Bone marrow aspirate smear:
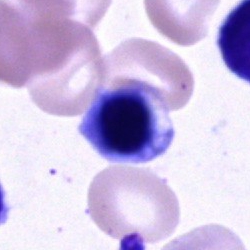

This is a normoblast.